Bone marrow aspirate smear:
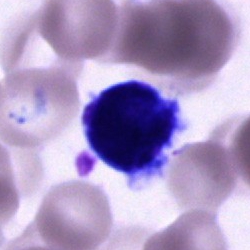 An unidentifiable cell.